Brightfield, 40× oil-immersion objective; bone marrow smear.
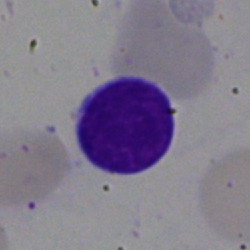 Morphology consistent with a lymphocyte.